Bone marrow aspirate smear; 250 by 250 pixels; 40× objective, oil immersion:
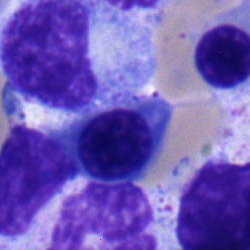 Morphology — normoblast.